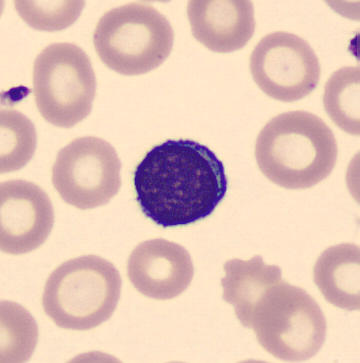 {"cell_type": "lymphocyte"}